Image size 250×250 · bone marrow aspirate smear: 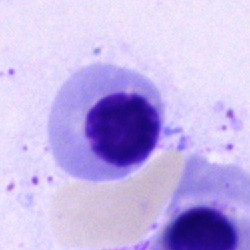Cell type: erythroblast.